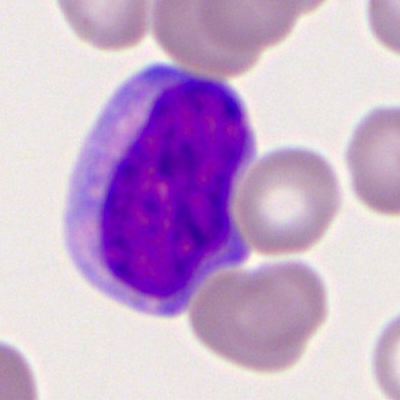 Q: What is shown here?
A: A myeloid blast.